Bone marrow aspirate smear. 250 by 250 pixels. 40× objective, oil immersion: 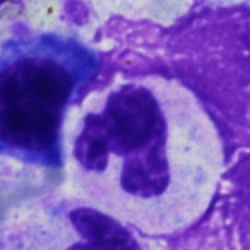
Classification — segmented neutrophil.